May-Grünwald-Giemsa/Pappenheim stain · single-cell crop · bone marrow aspirate smear — 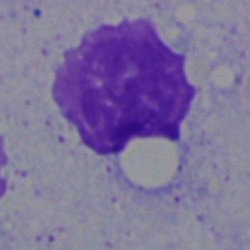Morphology consistent with an artifact.